Bone marrow aspirate smear. Cell of interest centered in the field. May-Grünwald-Giemsa stain
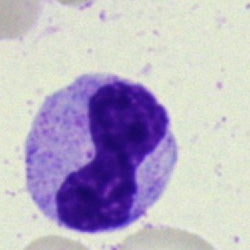 Cell = neutrophil (band).